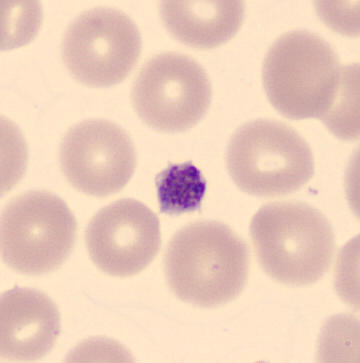
Platelet.